Bone marrow smear.
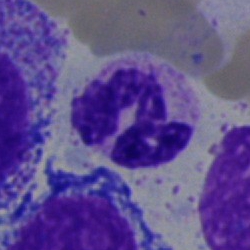

Classification — segmented neutrophil.